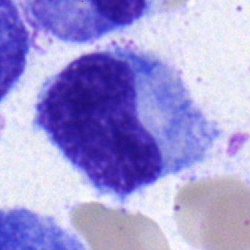

Cell type = metamyelocyte.